Bone marrow aspirate smear.
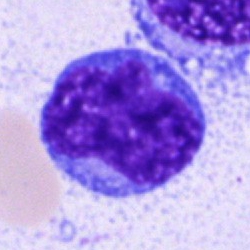

Morphology consistent with a blast.